Bone marrow smear.
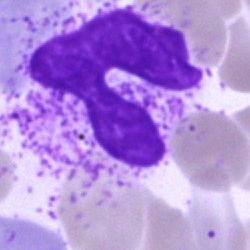

Q: Identify the cell.
A: Polymorphonuclear neutrophil.